Peripheral blood film:
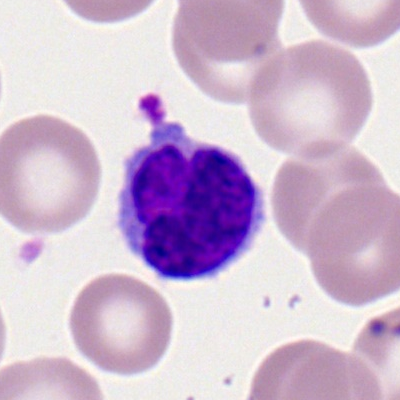 Lymphocyte.